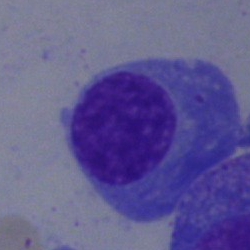Cell at the center identified as a plasmacyte.